Pappenheim-stained; bone marrow smear; field centered on one cell:
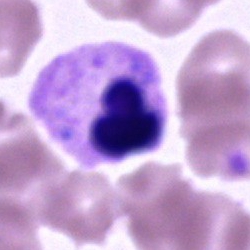
Q: What is shown here?
A: Segmented neutrophil.